Bone marrow aspirate smear: 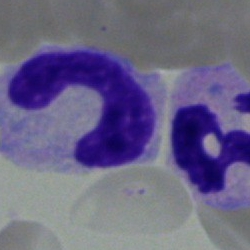Morphological class: stab cell.